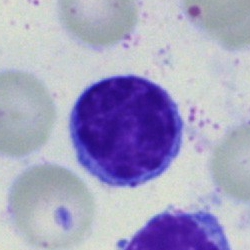
Impression → lymphocyte.